Bone marrow aspirate smear — 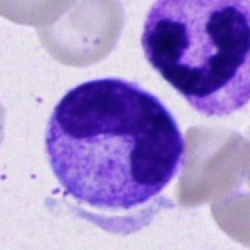 This is a band-form neutrophil.